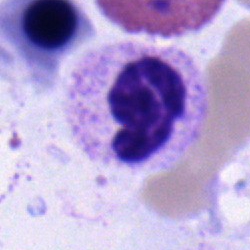
Cell: neutrophil (segmented).